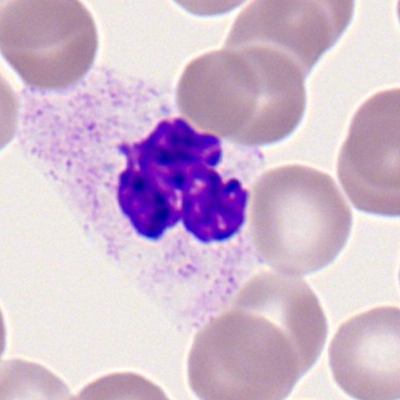
The cell shown is a polymorphonuclear neutrophil.